Bone marrow aspirate smear
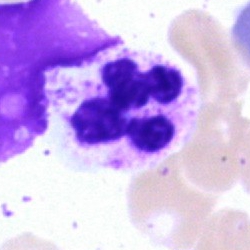Specimen: bone marrow smear.
Cell: polymorphonuclear neutrophil.